Bone marrow smear
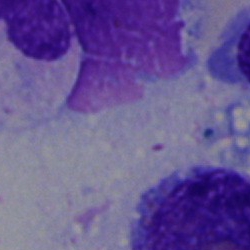Q: What is shown here?
A: An artefact.